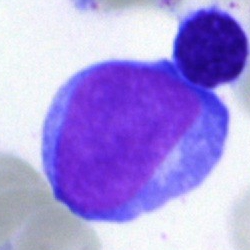 Morphology consistent with a blast.